MGG-stained · bone marrow aspirate smear
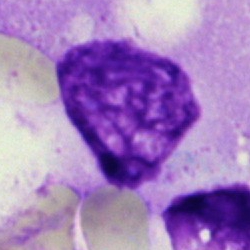 Impression → artifact.